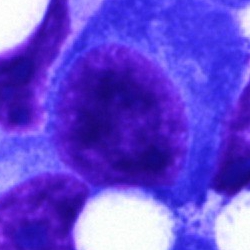 {"cell_type": "plasmacyte", "lineage": "lymphoid"}